Bone marrow smear
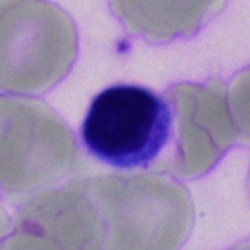Morphology consistent with a lymphocyte.